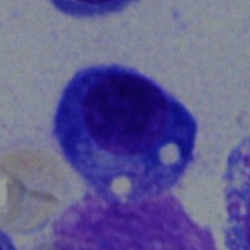Cell type = plasmacyte.